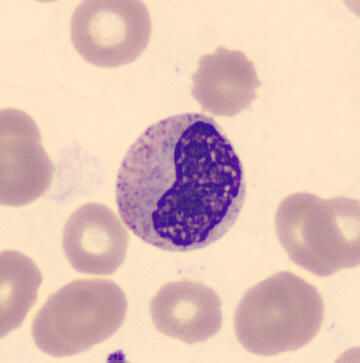Q: What type of cell is this?
A: Metamyelocyte.

Image: Peripheral blood smear. Automated cell imaging (CellaVision DM96).